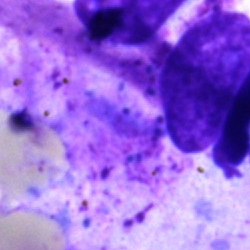

Artefact.